Bone marrow aspirate smear.
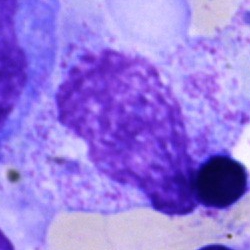 Cell — artefact.